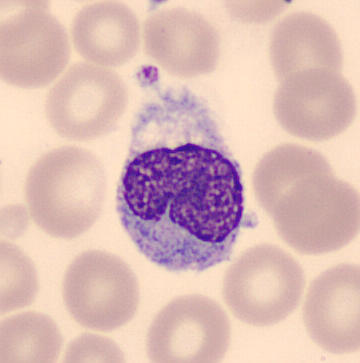

Preparation: Image size 360×363 · peripheral blood smear.
Identified as a monocyte.